Bone marrow aspirate smear.
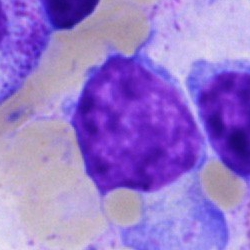

Q: What is shown here?
A: Lymphocyte.